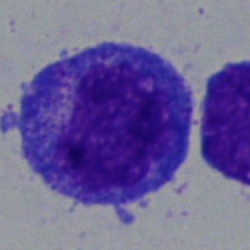 Bone marrow aspirate smear, cell at the center — progranulocyte.